MGG-stained · bone marrow smear: 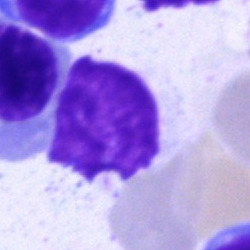
Artifact.